250×250. Bone marrow smear:
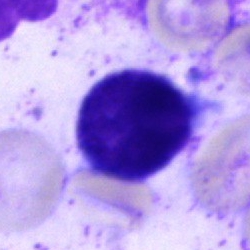 Specimen: bone marrow smear.
Morphological class: artifact.